Bone marrow smear · brightfield, 40× oil-immersion objective — 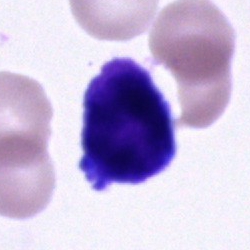 Cell type = unidentifiable cell.